Bone marrow smear; single-cell crop.
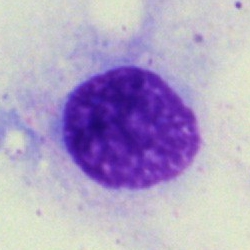

Q: What is shown here?
A: An artefact.